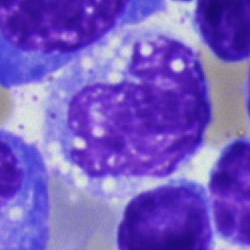
Cell at the center identified as a band-form neutrophil.